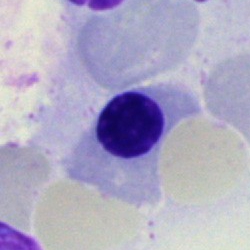
Morphology — nucleated red blood cell.